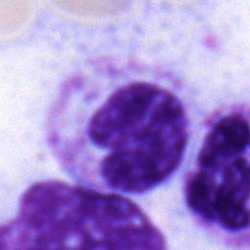

Cell = band-form neutrophil.